Peripheral blood smear · brightfield, 100× oil-immersion objective · field centered on one cell
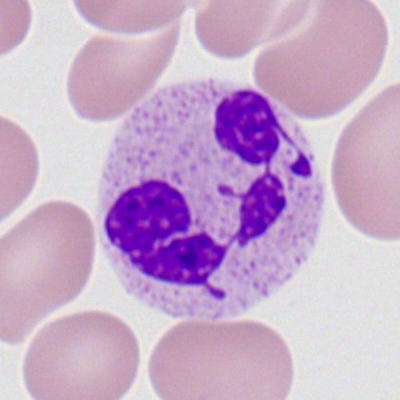
The cell shown is a polymorphonuclear neutrophil.